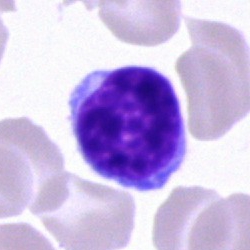
Q: What is shown here?
A: Lymphocyte.